Field centered on one cell · bone marrow aspirate smear
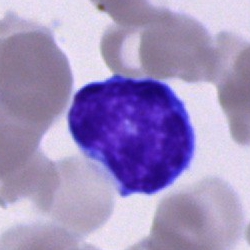 {"cell_type": "lymphocyte"}